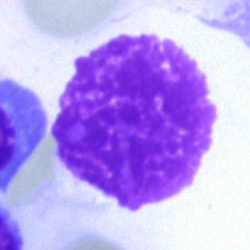
The cell shown is an artefact.